May-Grünwald-Giemsa stain · bone marrow smear · 250 by 250 pixels
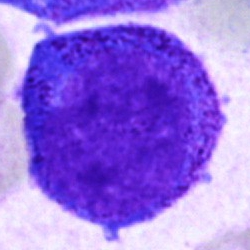Showing a progranulocyte.